Bone marrow aspirate smear. Brightfield, 40× oil-immersion objective
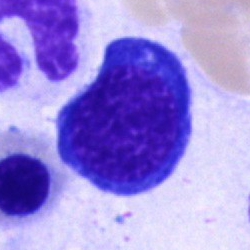 Morphology — nucleated red blood cell.